40× objective, oil immersion; May-Grünwald-Giemsa stain; bone marrow smear:
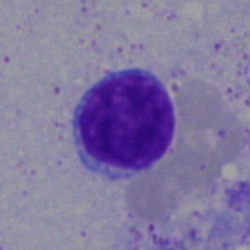

Q: What cell is this?
A: It is a lymphocyte.